Bone marrow smear: 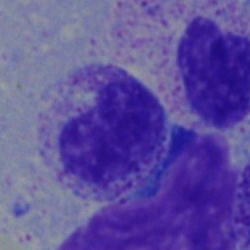

Cell at the center identified as a metamyelocyte.